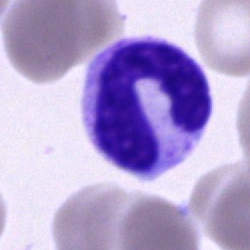 The cell is band-form neutrophil.